Bone marrow smear:
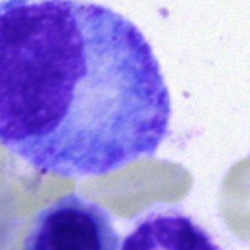
Cell at the center identified as a promyelocyte.